Peripheral blood film.
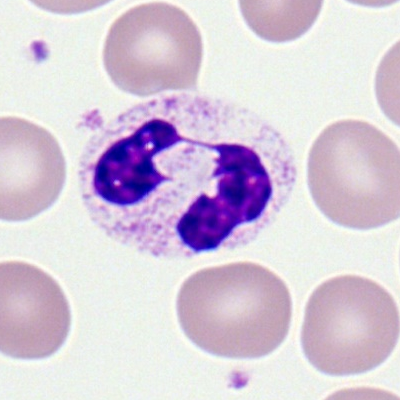Q: What is the morphological classification of this cell?
A: A segmented neutrophil.